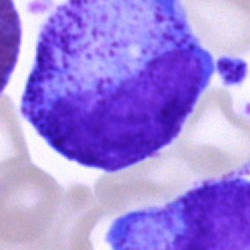
Cell at the center identified as a promyelocyte.